Bone marrow aspirate smear
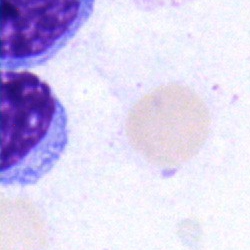The cell shown is a lymphocyte.